Bone marrow aspirate smear:
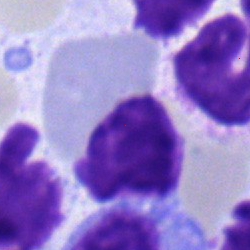 A normoblast.